Bone marrow smear.
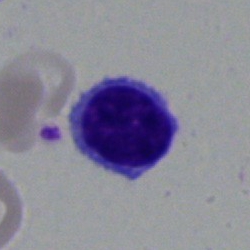

Impression — lymphocyte.